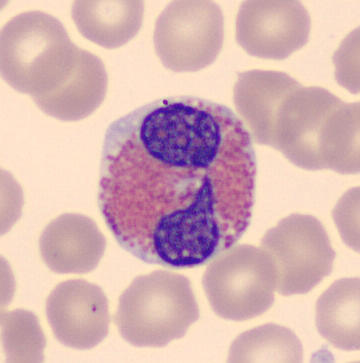
Image: Peripheral blood film.
The cell is eosinophil.